Bone marrow aspirate smear.
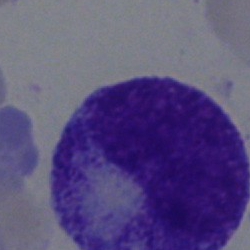 Q: Which cell type is shown here?
A: This is a metamyelocyte.